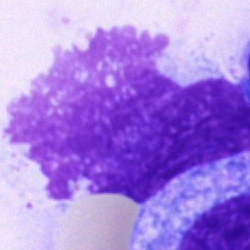
Cell at the center identified as an artefact.